Bone marrow smear:
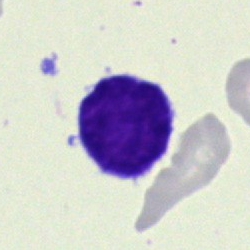

Showing a lymphocyte.